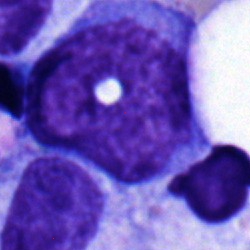

Specimen: bone marrow smear.
Classification: lymphocyte.